Single-cell crop · bone marrow aspirate smear · Pappenheim-stained.
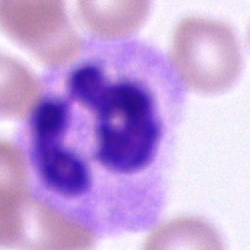

Morphology — segmented neutrophil.